Single-cell crop; bone marrow smear.
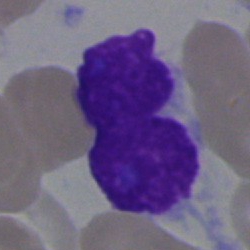 Morphology consistent with an artefact.